40× objective, oil immersion; bone marrow aspirate smear; cropped around one cell: 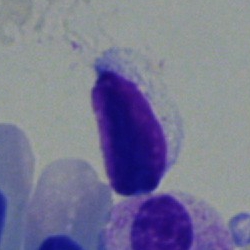

Specimen: bone marrow smear.
Classification: lymphocyte.
Lineage: lymphoid.